Bone marrow aspirate smear
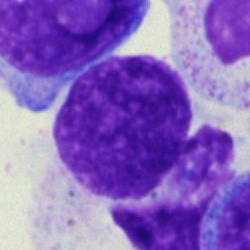
Cell at the center identified as an artifact.